Peripheral blood film. 100× oil immersion:
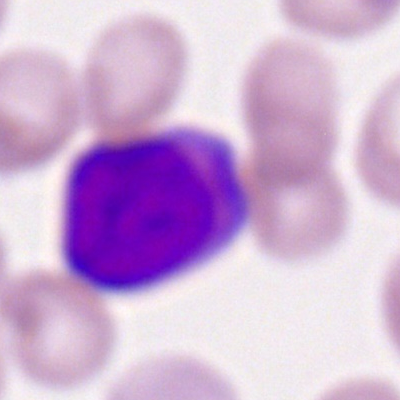

Classification: myeloblast.